Bone marrow smear — 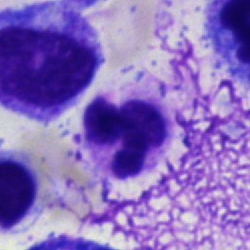 The cell shown is a neutrophil (segmented).